Bone marrow smear.
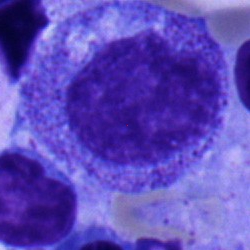

Morphological class = promyelocyte.